Peripheral blood film · 360 by 363 pixels · MGG-stained:
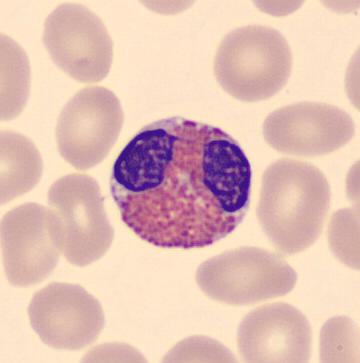

Specimen: peripheral blood smear.
Cell type: eosinophil.